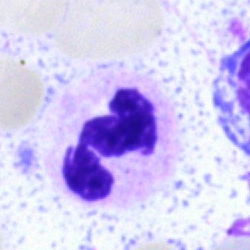{"cell_type": "segmented neutrophil"}